Bone marrow aspirate smear
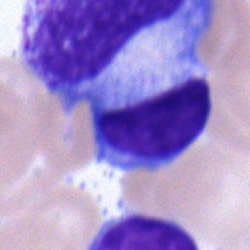

Lymphocyte.